Brightfield microscopy, 40× oil immersion · bone marrow aspirate smear — 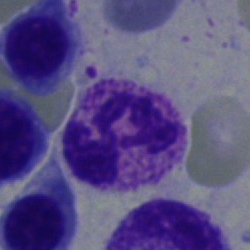Morphology consistent with a neutrophil (segmented).